250 by 250 pixels. Field centered on one cell. Bone marrow aspirate smear:
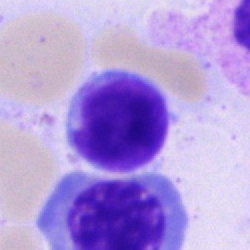

Showing a lymphocyte.